Bone marrow smear.
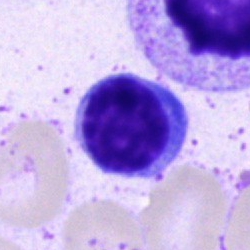Classification — lymphocyte.